Bone marrow smear — 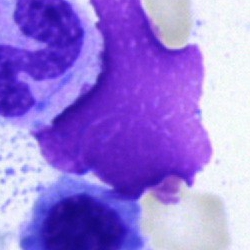

The morphological class is artefact.